Bone marrow smear:
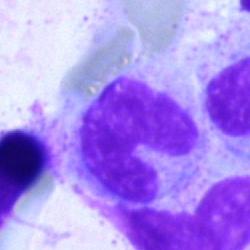

Specimen: bone marrow smear.
Classification: stab cell.